Brightfield microscopy, 40× oil immersion. MGG-stained. Bone marrow aspirate smear — 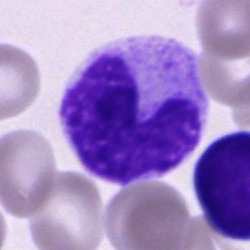 Cell at the center identified as a band neutrophil.